Bone marrow aspirate smear:
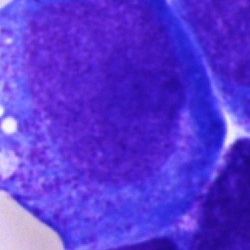
{"cell_type": "promyelocyte", "lineage": "myeloid"}